40× objective, oil immersion. Bone marrow smear. 250×250 px
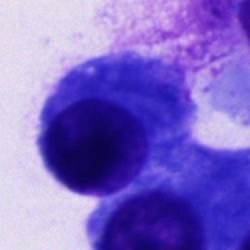 Other cell.